Cell of interest centered in the field. Bone marrow aspirate smear.
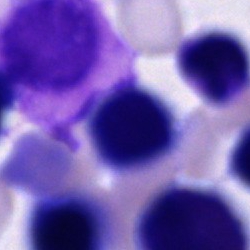

Morphology — unidentifiable cell.